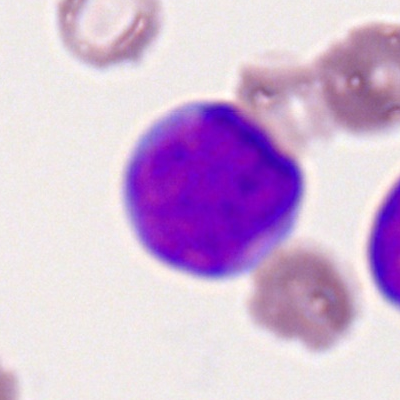
Classification — myeloblast.